Cell of interest centered in the field. Bone marrow smear. Pappenheim-stained — 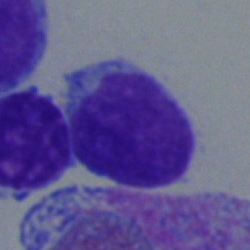

Showing a blast cell.